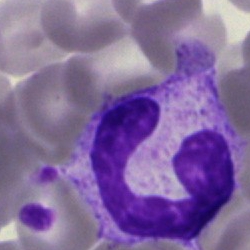

Classification — segmented neutrophil.